Bone marrow smear. 250×250 px
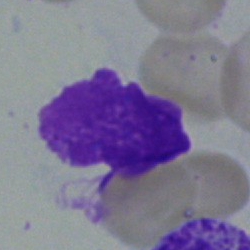

Morphological class — artifact.